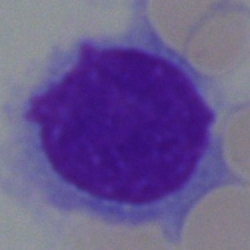 Specimen: bone marrow aspirate smear.
Classification: plasma cell.
Lineage: lymphoid.